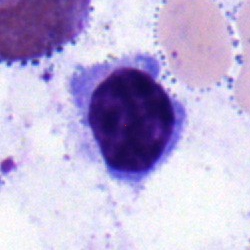
Morphological class = nucleated red cell.